Bone marrow smear.
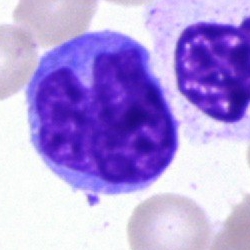

Morphology consistent with a monocyte.